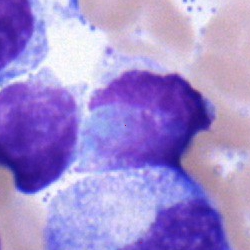

The cell shown is a lymphocyte.